Bone marrow aspirate smear:
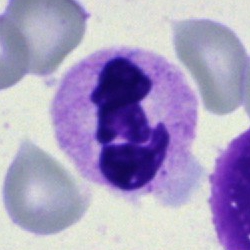Impression — polymorphonuclear neutrophil.